Brightfield, 40× oil-immersion objective; bone marrow smear: 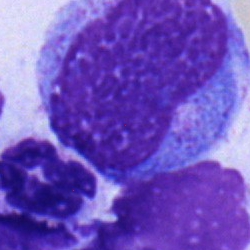This is a progranulocyte.